Field centered on one cell; bone marrow aspirate smear:
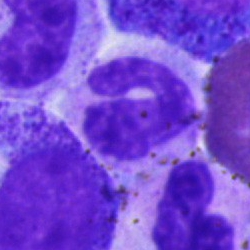The cell shown is a polymorphonuclear neutrophil.